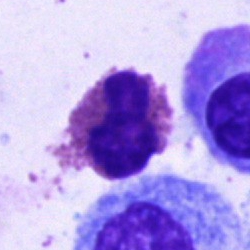{"cell_type": "eosinophil", "lineage": "myeloid"}